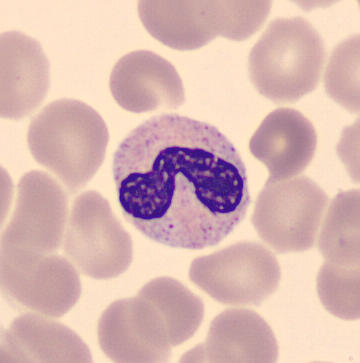Peripheral blood film, cell at the center — stab cell.